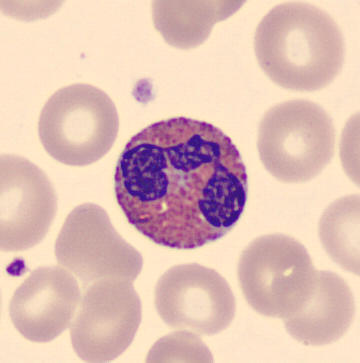

This is an eosinophilic granulocyte.
Image: Cell of interest centered in the field; peripheral blood smear.